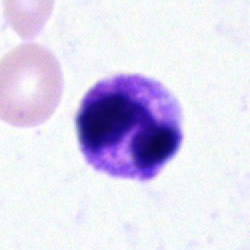

The cell type is neutrophil (segmented).